Peripheral blood smear · brightfield, 100× oil-immersion objective · 400×400 px — 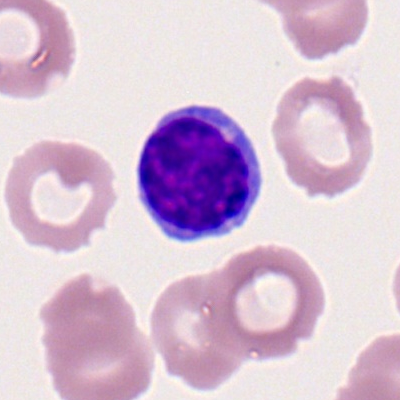 Specimen: peripheral blood smear.
Cell type: typical lymphocyte.